Bone marrow aspirate smear:
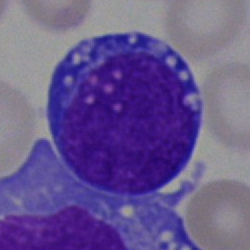

Showing a blast cell.